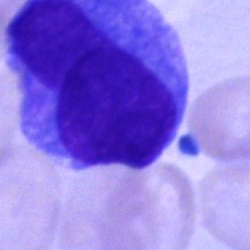
Q: What is shown here?
A: It is a blast.